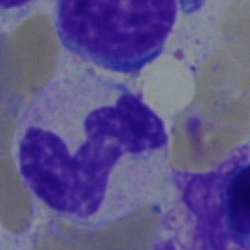This is a stab cell.